Bone marrow smear · 250×250 · field centered on one cell:
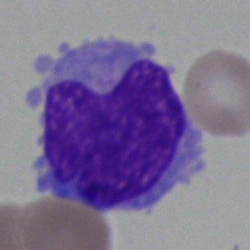

Q: Identify the cell.
A: This is a monocyte.